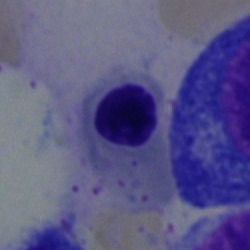
A nucleated red blood cell.